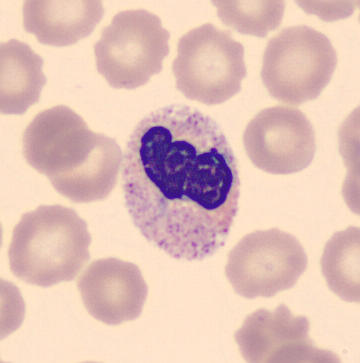The classification is segmented neutrophil.

Cropped around one cell · peripheral blood film.